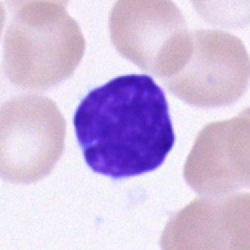
Classification: lymphocyte.